Bone marrow smear.
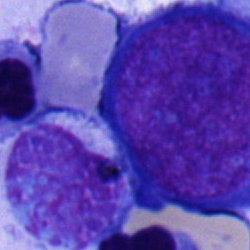
Morphology consistent with a proerythroblast.